Bone marrow smear. Single-cell crop
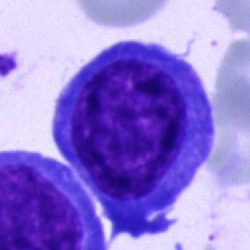Morphological class = blast cell.